250×250 px · bone marrow aspirate smear — 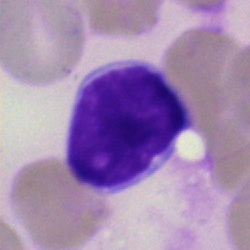Specimen: bone marrow smear.
Morphological class: lymphocyte.